Bone marrow smear — 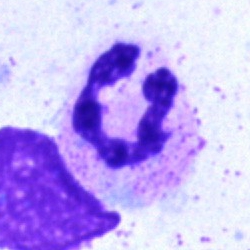

Morphology — neutrophil (segmented).